Bone marrow aspirate smear
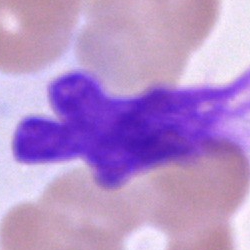

The morphological class is polymorphonuclear neutrophil.